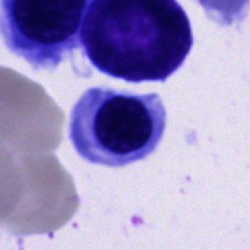 Cell type: normoblast.